Bone marrow aspirate smear.
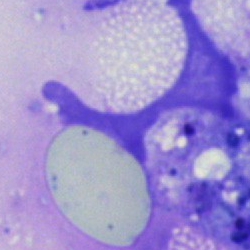 Morphological class — artifact.